Peripheral blood film:
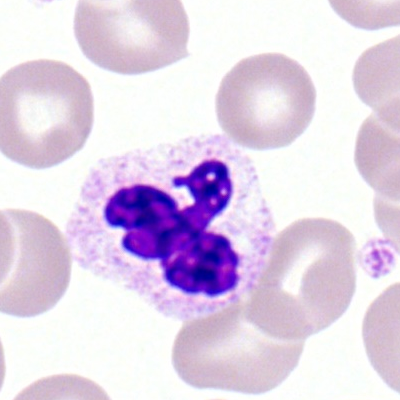Morphology consistent with a neutrophil (segmented).